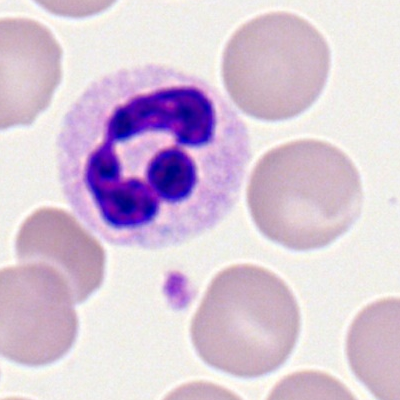Specimen: peripheral blood smear.
Morphological class: neutrophil (segmented).
Lineage: myeloid.